Bone marrow aspirate smear.
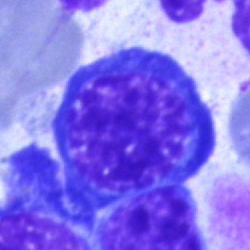 Nucleated red blood cell.